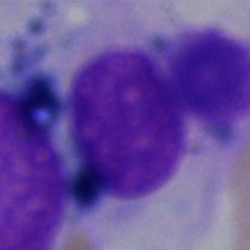The classification is artifact.